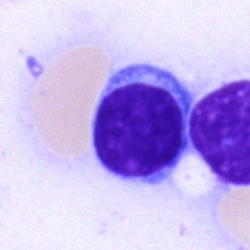
Showing a lymphocyte.